Bone marrow smear
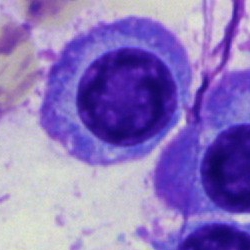

The cell shown is a plasmacyte.